Peripheral blood smear:
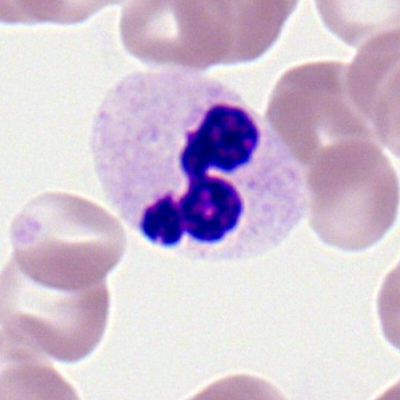 Q: What is shown here?
A: A neutrophil (segmented).